Cell of interest centered in the field; bone marrow smear; 250 by 250 pixels.
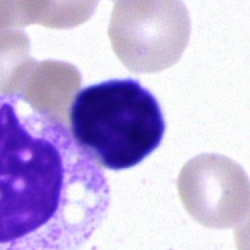 Specimen: bone marrow aspirate smear.
Cell type: lymphocyte.
Lineage: lymphoid.